Bone marrow smear; single-cell crop:
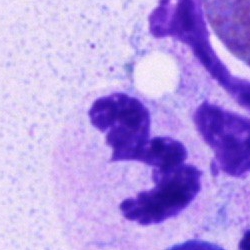

A neutrophil (segmented).